Bone marrow smear:
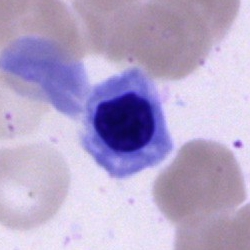Impression → erythroblast.